Bone marrow smear:
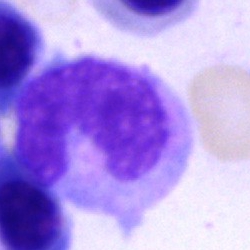

Classification: monocyte.